May-Grünwald-Giemsa stain; bone marrow aspirate smear — 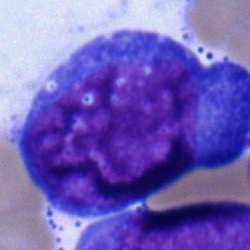

Classification = blast.